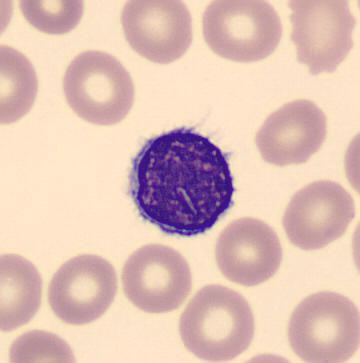

Preparation: Peripheral blood film.
Q: What is this?
A: It is a lymphocyte.